Brightfield, 40× oil-immersion objective. Bone marrow smear:
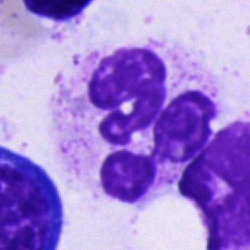 Showing a polymorphonuclear neutrophil.